Bone marrow smear — 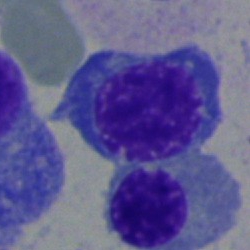Q: What type of cell is this?
A: It is a nucleated red blood cell.